Image size 250×250; bone marrow smear — 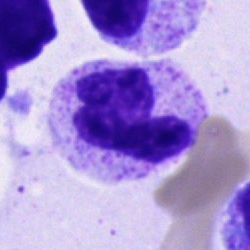

Morphology — neutrophil (segmented).